Cropped around one cell. Peripheral blood film. Romanowsky stain:
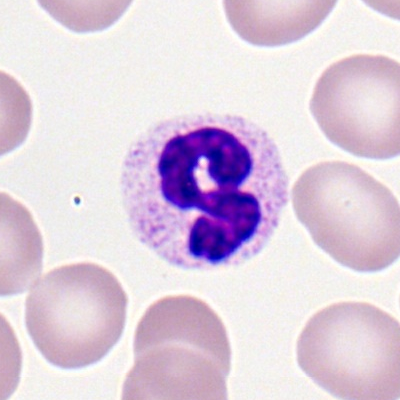

Showing a neutrophil (segmented).